Bone marrow smear — 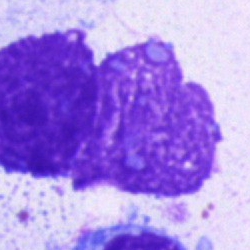

Showing an artefact.